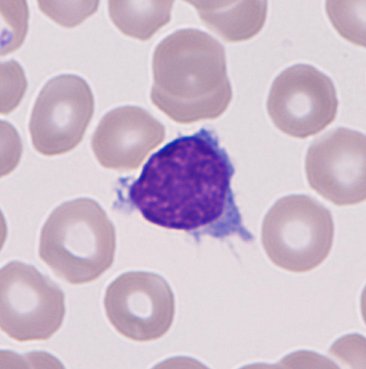 Image: Peripheral blood smear. Cropped around one cell.

Morphological class: lymphocyte.